400×400; peripheral blood film:
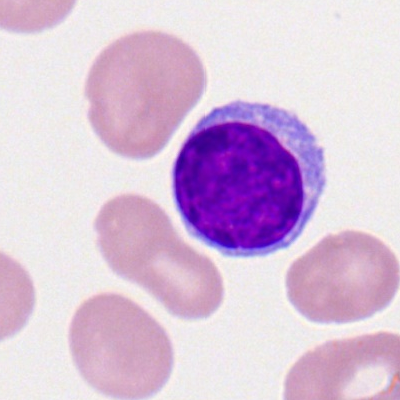

Showing a lymphocyte.